Bone marrow smear — 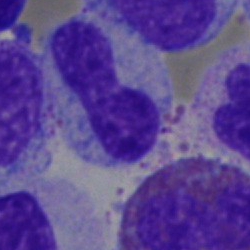
Q: What cell is this?
A: It is a band-form neutrophil.